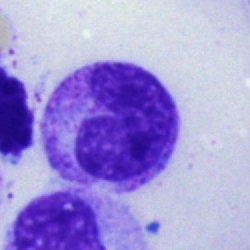

The cell is metamyelocyte.